Bone marrow smear — 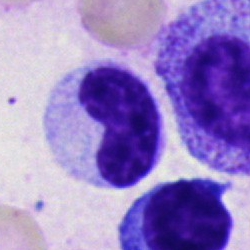
Neutrophil (band).